Bone marrow smear.
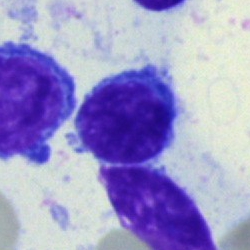
The cell shown is a lymphocyte.